Bone marrow smear — 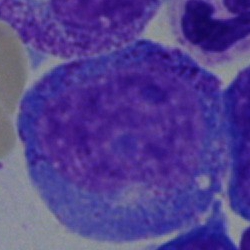Q: What is shown here?
A: A promyelocyte.